Bone marrow smear: 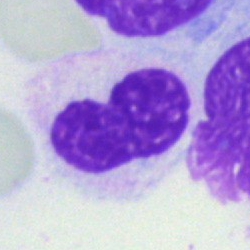Q: What type of cell is this?
A: A neutrophil (band).